Bone marrow aspirate smear:
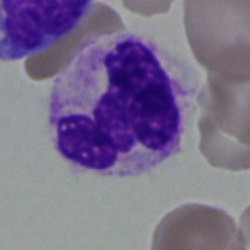The cell shown is a segmented neutrophil.